Peripheral blood smear; brightfield, 100× oil-immersion objective.
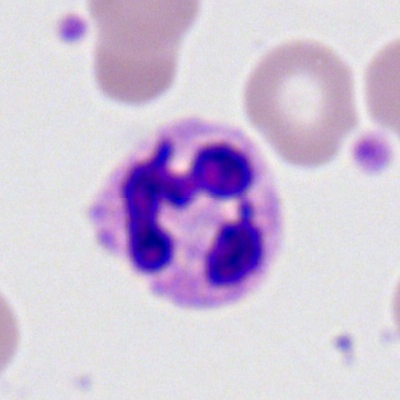

Q: What cell is this?
A: It is a neutrophil (segmented).